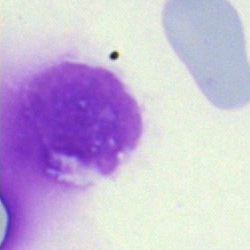

Q: What is shown here?
A: Artefact.